Peripheral blood film; image size 400×400
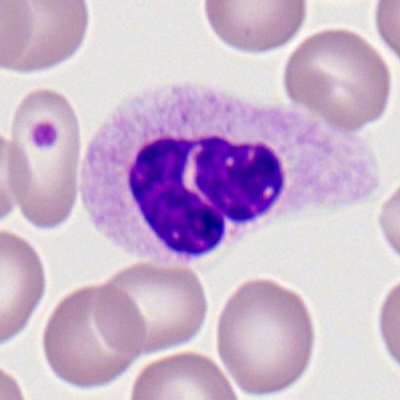Cell type — segmented neutrophil.